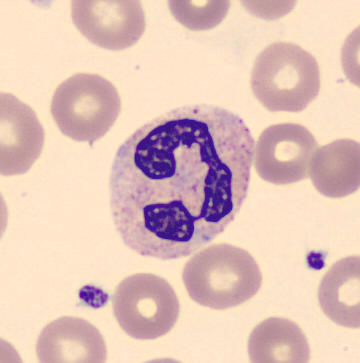
Image: Peripheral blood film; MGG-stained; imaged on a CellaVision DM96 analyser.

Impression — neutrophil (segmented).